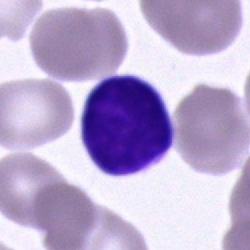 The cell shown is a lymphocyte.